Brightfield microscopy, 40× oil immersion · bone marrow smear
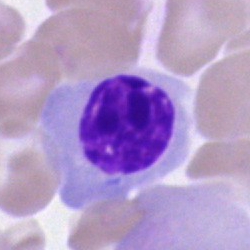Morphology → normoblast.